Bone marrow aspirate smear: 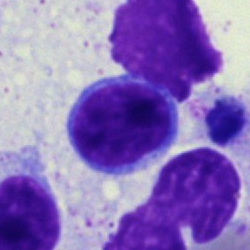

{"cell_type": "lymphocyte", "lineage": "lymphoid"}